Bone marrow aspirate smear. MGG-stained. Cell of interest centered in the field:
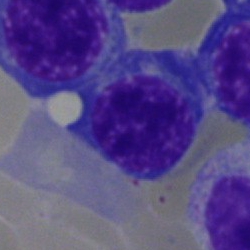

Morphology consistent with an erythroblast.